400 by 400 pixels · Romanowsky-stained · peripheral blood film: 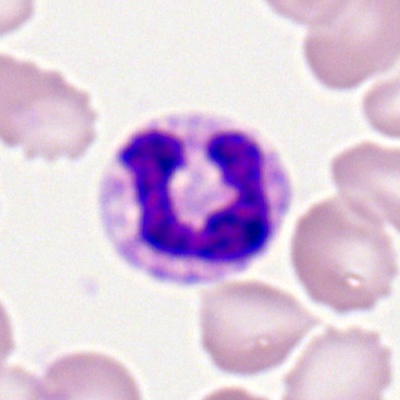

This is a polymorphonuclear neutrophil.